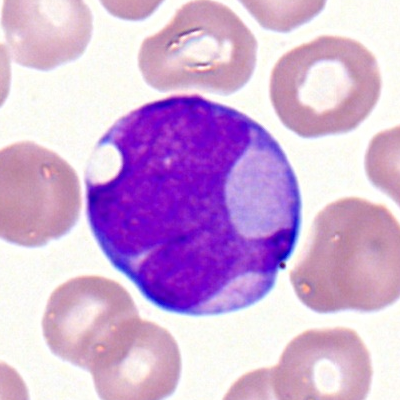 Single-cell crop from a peripheral blood smear: myeloid blast.